250×250. Bone marrow smear. Pappenheim-stained: 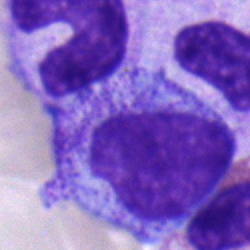This is a progranulocyte.